May-Grünwald-Giemsa/Pappenheim stain · bone marrow smear: 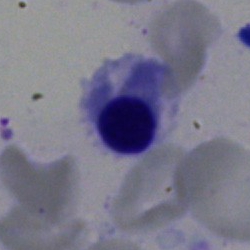This is a normoblast.